Bone marrow smear
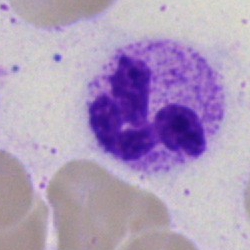

{"cell_type": "polymorphonuclear neutrophil"}